250×250. Bone marrow smear:
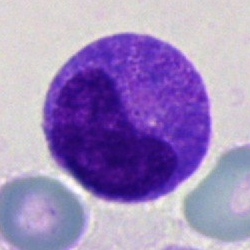 Morphological class = metamyelocyte.